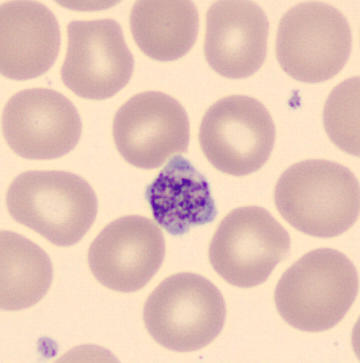

Morphological class — platelet (thrombocyte).